Bone marrow aspirate smear — 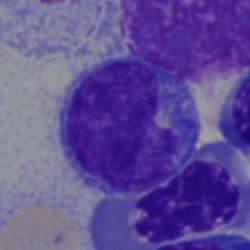 The cell type is monocyte.